Bone marrow smear
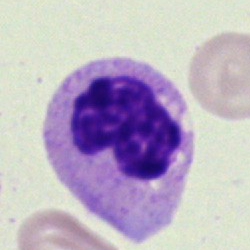 Q: Identify the cell.
A: This is a neutrophil (segmented).